Bone marrow aspirate smear — 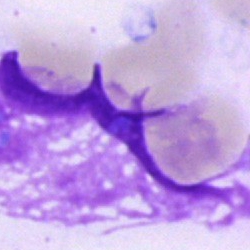
Showing an artefact.